Cell of interest centered in the field. Bone marrow aspirate smear — 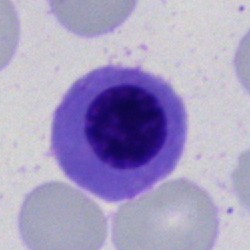
The classification is erythroblast.